40× oil immersion · bone marrow smear
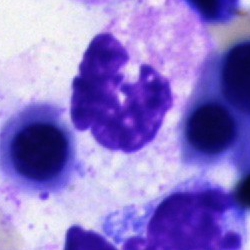 Q: Which cell type is shown here?
A: It is a polymorphonuclear neutrophil.